40× objective, oil immersion; May-Grünwald-Giemsa stain; bone marrow aspirate smear: 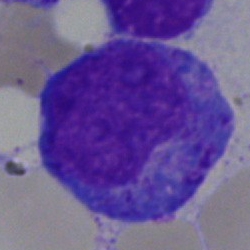Q: Which cell type is shown here?
A: A progranulocyte.